250 by 250 pixels; bone marrow aspirate smear:
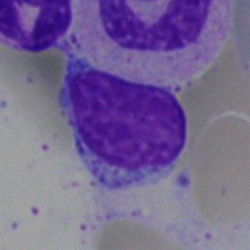 The cell shown is a lymphocyte.